250×250. Bone marrow aspirate smear.
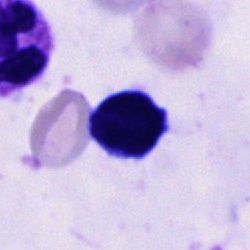 Morphology → unidentifiable cell.